May-Grünwald-Giemsa stain; bone marrow smear — 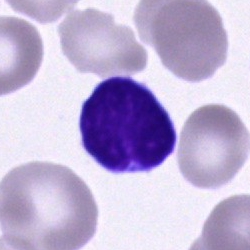

Morphology → lymphocyte.